Peripheral blood smear
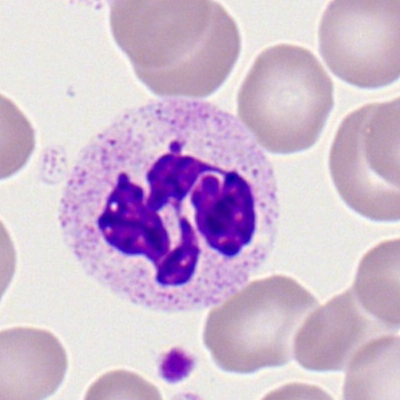Classification: polymorphonuclear neutrophil.